Bone marrow smear; 250×250 px: 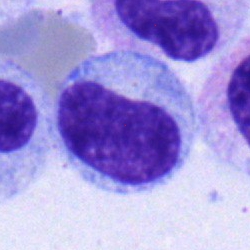Showing a metamyelocyte.